Peripheral blood film; single-cell crop.
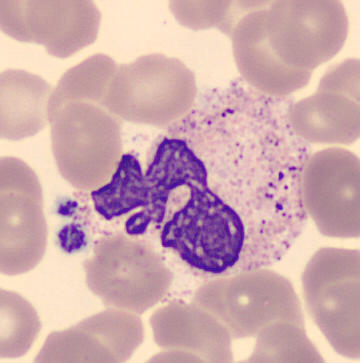

The cell type is neutrophil (segmented).